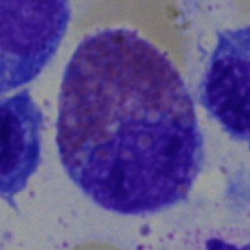

This is an eosinophilic granulocyte.